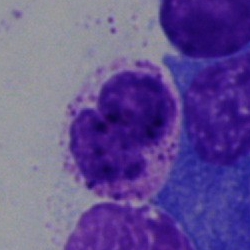
Q: What cell is this?
A: Basophil.